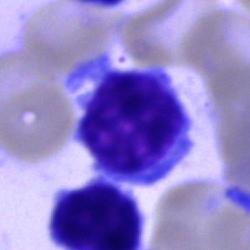

Lymphocyte.